Bone marrow aspirate smear:
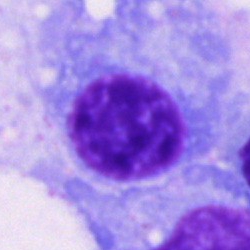{"cell_type": "plasmacyte", "lineage": "lymphoid"}